Cropped around one cell. Bone marrow aspirate smear:
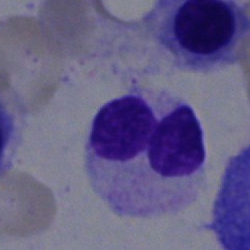{"cell_type": "neutrophil (segmented)", "lineage": "myeloid"}